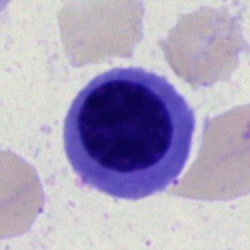

Bone marrow smear showing an erythroblast.